Bone marrow smear: 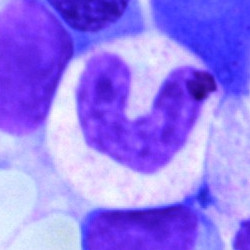 Cell — band neutrophil.